Bone marrow smear: 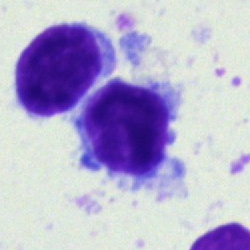

Cell — lymphocyte.